250 by 250 pixels; bone marrow smear — 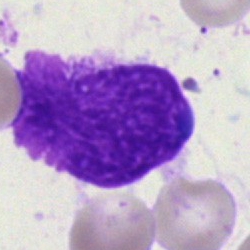 Morphology — artifact.